Bone marrow smear
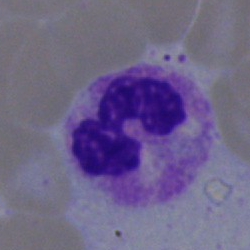 Specimen: bone marrow smear.
Morphological class: neutrophil (segmented).